Bone marrow smear — 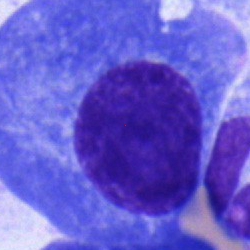
{"cell_type": "plasma cell", "lineage": "lymphoid"}